Bone marrow aspirate smear: 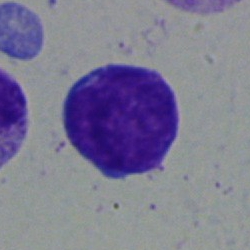 Morphological class — lymphocyte.